Cropped around one cell; bone marrow smear:
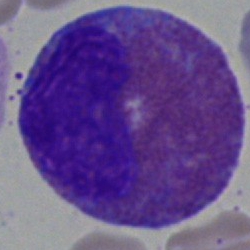
Q: What cell is this?
A: It is an eosinophil.